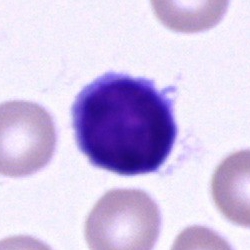
This is a lymphocyte.